Bone marrow aspirate smear; cropped around one cell:
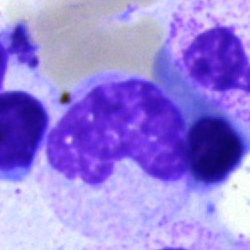Specimen: bone marrow smear.
Classification: band neutrophil.
Lineage: myeloid.